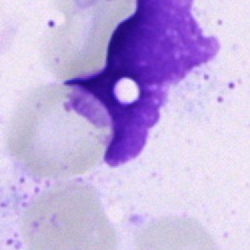 Cell type: artifact.